250×250 px; 40× objective, oil immersion; bone marrow smear: 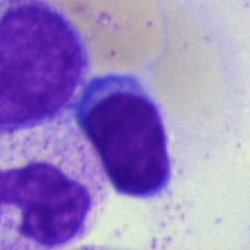

The cell type is segmented neutrophil.